Brightfield, 40× oil-immersion objective · bone marrow aspirate smear — 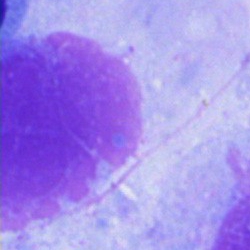
Specimen: bone marrow smear.
Cell: artifact.